Bone marrow smear
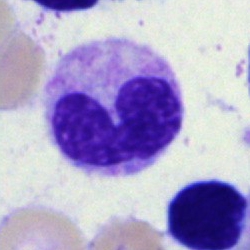

A stab cell.